Bone marrow smear — 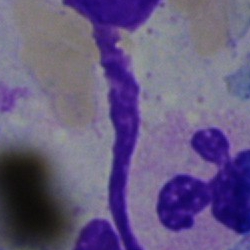 Cell at the center identified as a segmented neutrophil.